Bone marrow smear · single-cell crop · May-Grünwald-Giemsa stain — 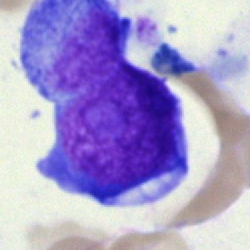 Specimen: bone marrow smear.
Classification: blast.